40× oil immersion. May-Grünwald-Giemsa stain. Bone marrow smear — 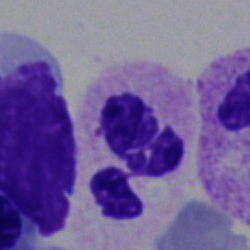Specimen: bone marrow aspirate smear.
Cell: neutrophil (segmented).
Lineage: myeloid.